Bone marrow smear. Cell of interest centered in the field — 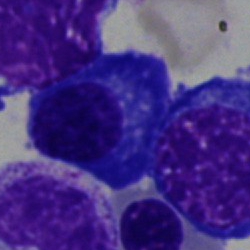
Cell — plasmacyte.